Bone marrow aspirate smear · 40× oil immersion:
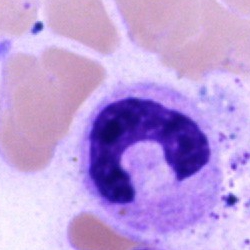Band neutrophil.